Bone marrow aspirate smear — 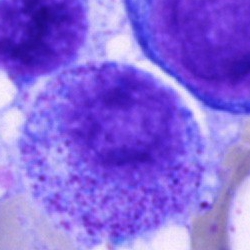 Morphological class: promyelocyte.